Bone marrow aspirate smear: 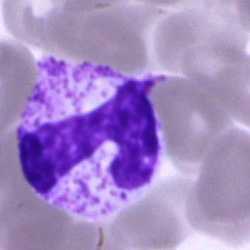

Cell type: band neutrophil.